Bone marrow smear
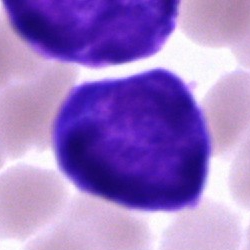 Cell = blast.